Bone marrow aspirate smear:
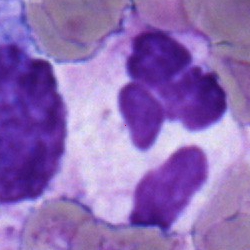
The cell shown is a neutrophil (segmented).